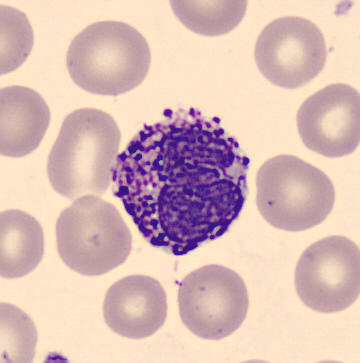

Specimen: peripheral blood smear.
Classification: basophil.

360×363; MGG-stained.